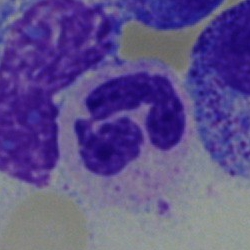The classification is neutrophil (segmented).